Bone marrow aspirate smear
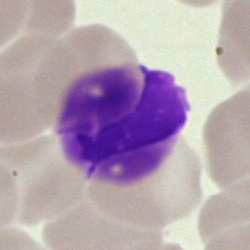Artifact.